Imaged on a CellaVision DM96 analyser. MGG-stained. Peripheral blood film — 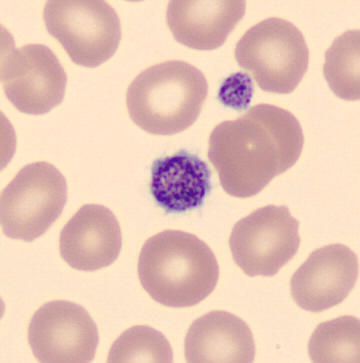Morphology — thrombocyte.